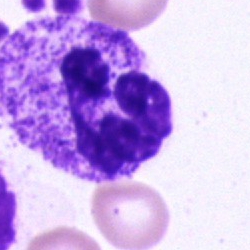A neutrophil (segmented) on a bone marrow smear.